Bone marrow smear; brightfield microscopy, 40× oil immersion:
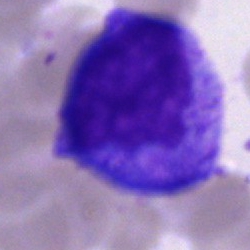

Q: Which cell type is shown here?
A: It is a progranulocyte.